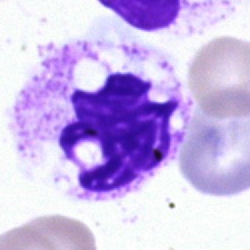A neutrophil (segmented) on a bone marrow smear.